Bone marrow smear · 250×250:
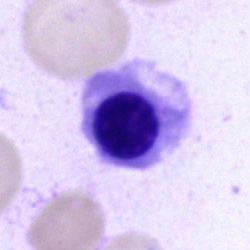
Specimen: bone marrow smear.
Cell: nucleated red blood cell.